MGG-stained · bone marrow aspirate smear · cell of interest centered in the field — 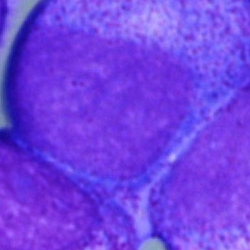The cell shown is a progranulocyte.